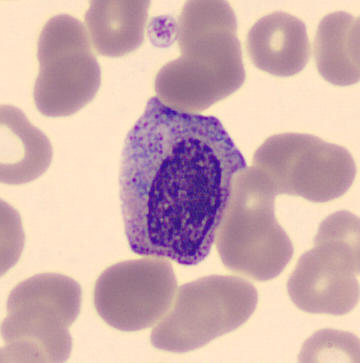
Specimen: peripheral blood film.
Cell: myelocyte.
Lineage: myeloid.